Bone marrow aspirate smear
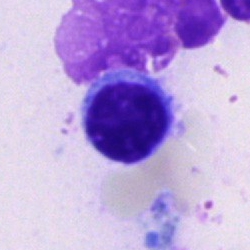

Impression — lymphocyte.